Bone marrow aspirate smear: 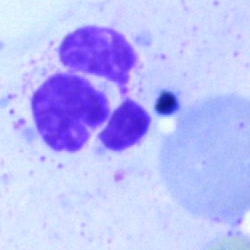Q: What is the morphological classification of this cell?
A: It is a polymorphonuclear neutrophil.